Bone marrow aspirate smear; field centered on one cell
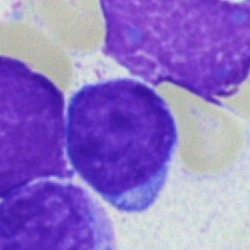

Morphology consistent with a blast cell.